Bone marrow smear — 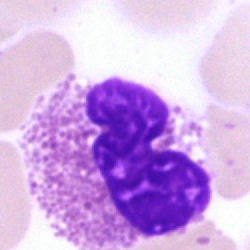
Cell type: eosinophilic granulocyte.